Bone marrow aspirate smear
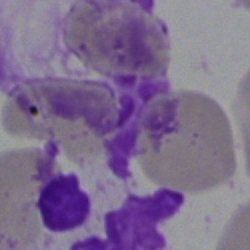
Morphology consistent with an artefact.